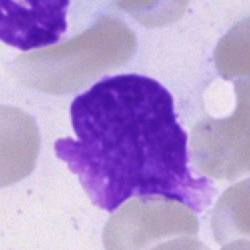
Cell type: artefact.